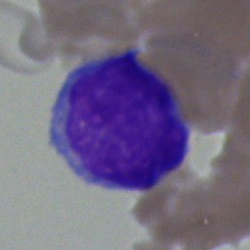 A blast on a bone marrow smear.